Bone marrow smear
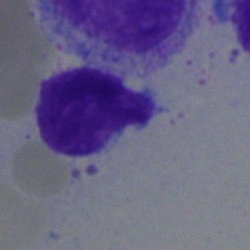Specimen: bone marrow aspirate smear.
Morphological class: lymphocyte.